Peripheral blood smear.
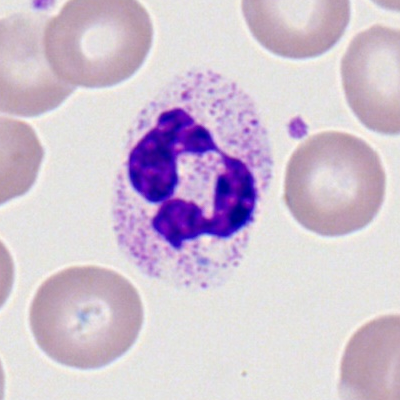

Morphology → segmented neutrophil.